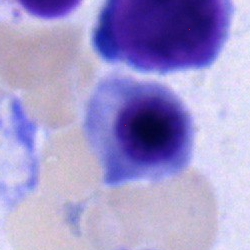An erythroblast on a bone marrow smear.